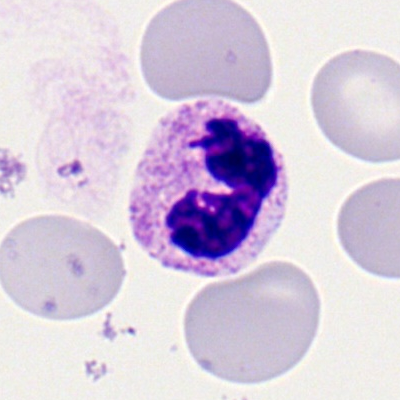

Single-cell crop from a peripheral blood smear: segmented neutrophil.